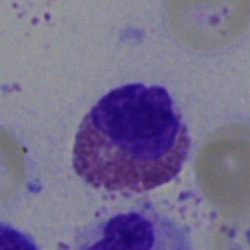
The cell type is eosinophil.